Bone marrow smear · May-Grünwald-Giemsa/Pappenheim stain — 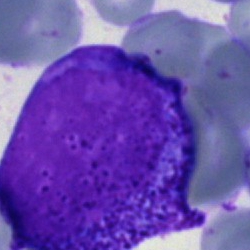
Specimen: bone marrow aspirate smear.
Cell: blast.